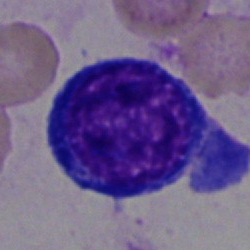{"cell_type": "pronormoblast", "lineage": "erythroid"}